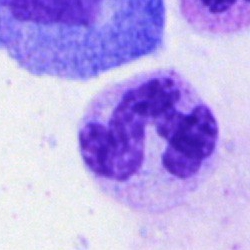Bone marrow smear showing a segmented neutrophil.